Peripheral blood film: 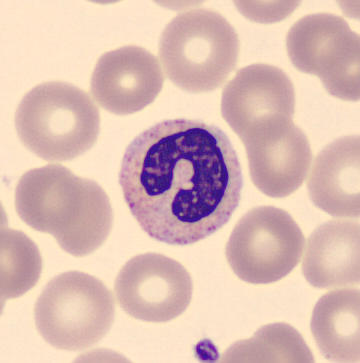 This is a band neutrophil.